Bone marrow smear
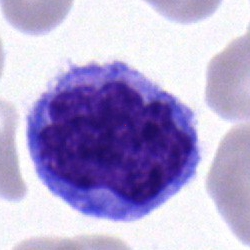

Classification = monocyte.